Field centered on one cell; bone marrow aspirate smear; 250×250 px.
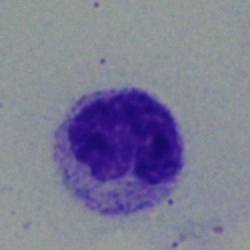 Cell type — monocyte.